Bone marrow smear.
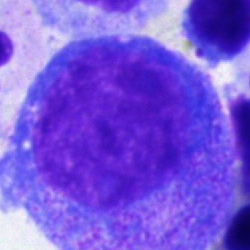 Impression — progranulocyte.